Bone marrow aspirate smear — 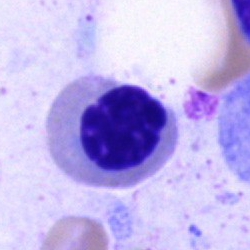
Morphology → nucleated red blood cell.